Bone marrow smear:
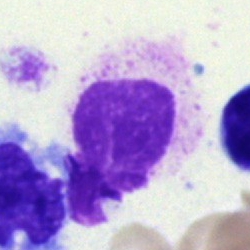
Specimen: bone marrow aspirate smear.
Cell: artifact.